MGG-stained; bone marrow smear:
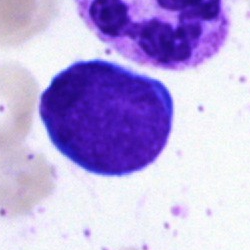 Morphological class: lymphocyte.